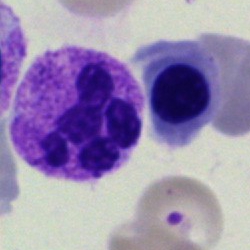 A neutrophil (segmented).